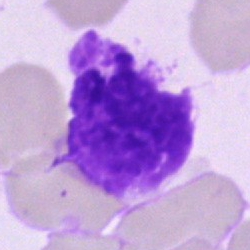
Morphology consistent with an artefact.